Bone marrow smear: 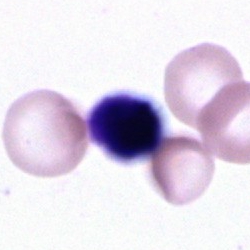

Q: What type of cell is this?
A: It is an unidentifiable cell.